Romanowsky stain · peripheral blood film:
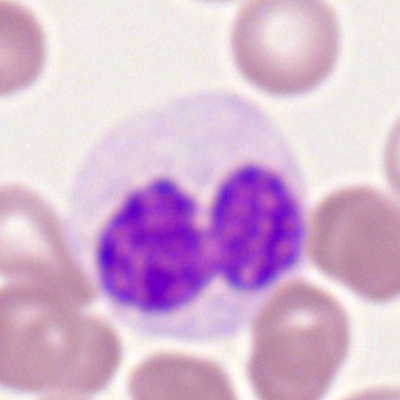

Specimen: peripheral blood smear.
Classification: polymorphonuclear neutrophil.
Lineage: myeloid.